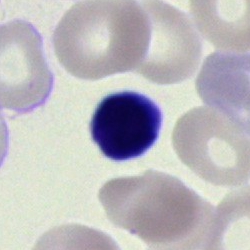Q: What type of cell is this?
A: It is a lymphocyte.